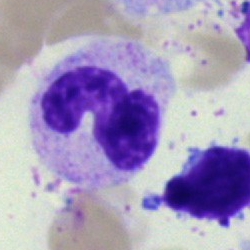
Q: Identify the cell.
A: Segmented neutrophil.